Bone marrow smear.
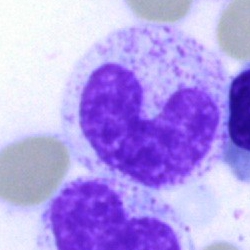 Specimen: bone marrow aspirate smear.
Classification: stab cell.
Lineage: myeloid.